Bone marrow smear: 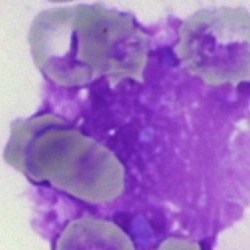
Cell at the center identified as an artifact.